Bone marrow smear. Cropped around one cell.
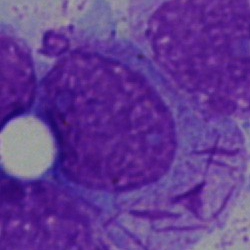 Cell — faggot cell.